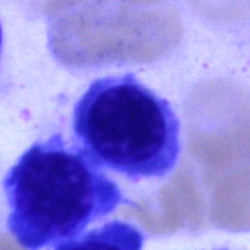

Cell — nucleated red cell.